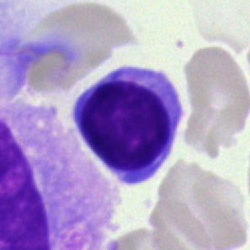 The morphological class is lymphocyte.